Bone marrow aspirate smear — 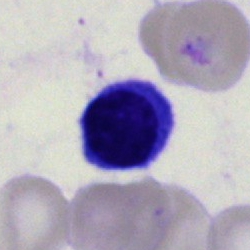

This is a lymphocyte.